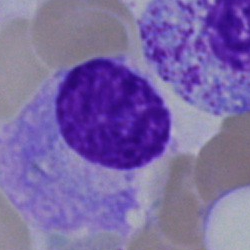

Impression — artefact.